Bone marrow smear:
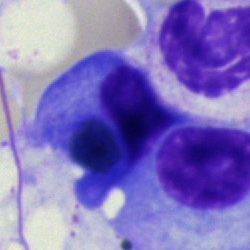
{"cell_type": "plasmacyte", "lineage": "lymphoid"}